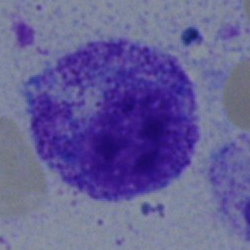 Impression — myelocyte.